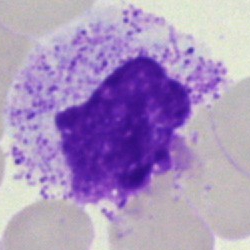

Impression — artefact.